Bone marrow smear
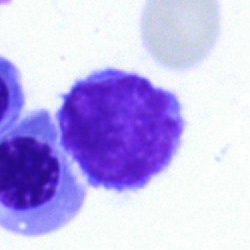The cell shown is a lymphocyte.